Bone marrow smear: 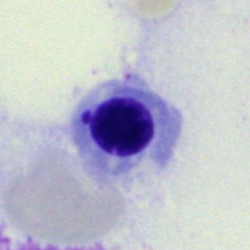
The classification is normoblast.